Bone marrow aspirate smear — 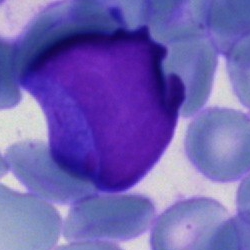
A blast.